Brightfield, 40× oil-immersion objective. Bone marrow aspirate smear: 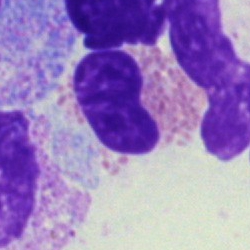Morphology — eosinophil.